250×250 · bone marrow aspirate smear
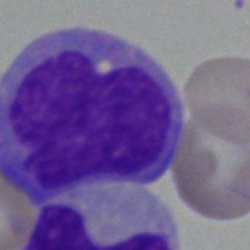Showing a monocyte.